Bone marrow smear: 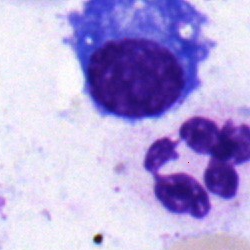 Specimen: bone marrow smear.
Morphological class: plasmacyte.
Lineage: lymphoid.